Bone marrow smear — 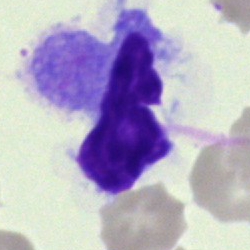 Cell: artifact.